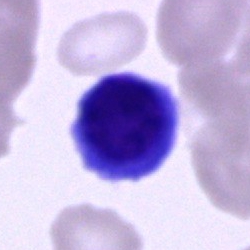
The morphological class is nucleated red cell.